250×250 · bone marrow smear · cell of interest centered in the field:
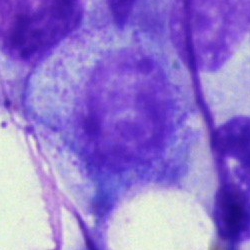

A promyelocyte.